Bone marrow aspirate smear; brightfield microscopy, 40× oil immersion; cell of interest centered in the field:
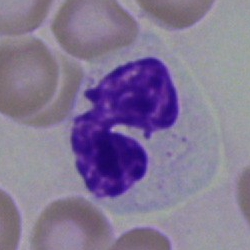

The cell shown is a neutrophil (segmented).